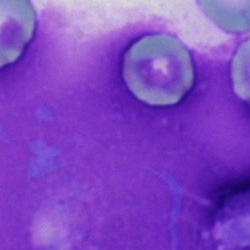 Bone marrow smear showing an artefact.